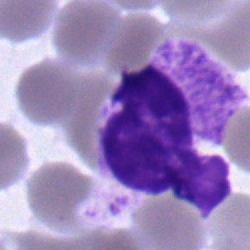 Cell: segmented neutrophil.